Peripheral blood smear · 360×363 px · May Grünwald-Giemsa stain:
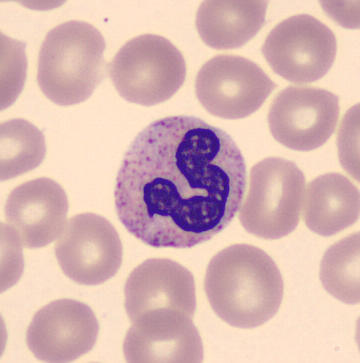
Q: Which cell type is shown here?
A: This is a segmented neutrophil.